Peripheral blood smear.
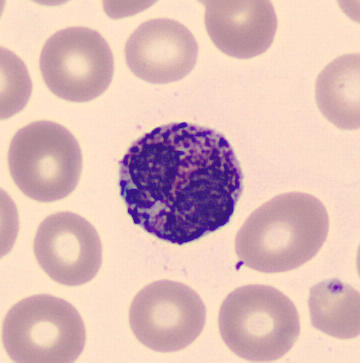 Morphology consistent with a basophil.